Bone marrow smear. Field centered on one cell — 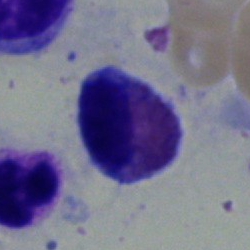 Specimen: bone marrow aspirate smear.
Cell type: eosinophil.
Lineage: myeloid.